Bone marrow smear:
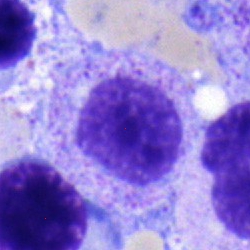{"cell_type": "myelocyte", "lineage": "myeloid"}